Bone marrow aspirate smear. Pappenheim-stained — 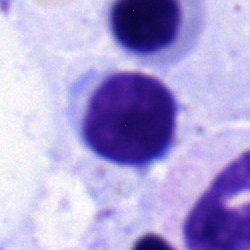Impression → lymphocyte.